40× objective, oil immersion · bone marrow smear — 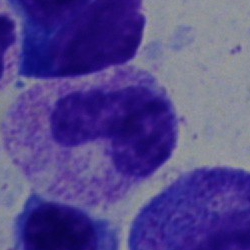 Morphology consistent with a neutrophil (band).